40× objective, oil immersion · May-Grünwald-Giemsa stain · bone marrow aspirate smear — 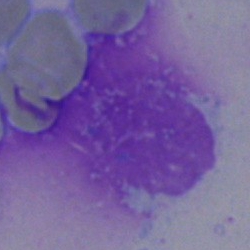 Classification: artifact.